Bone marrow aspirate smear.
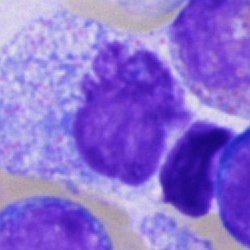

Impression — unidentifiable cell.